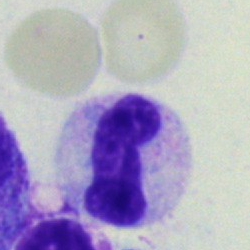
The cell is neutrophil (band).